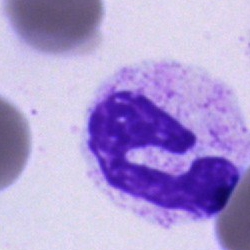
Morphology → band-form neutrophil.